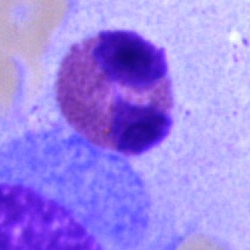Q: Identify the cell.
A: This is an eosinophilic granulocyte.